Bone marrow aspirate smear.
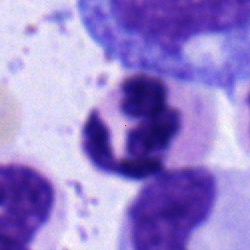
A polymorphonuclear neutrophil.